Peripheral blood smear — 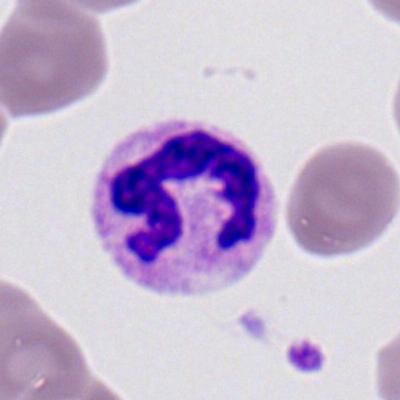
Impression — segmented neutrophil.